Bone marrow aspirate smear: 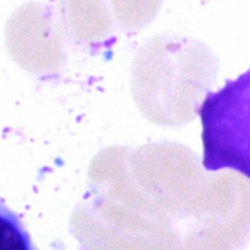

Artifact.